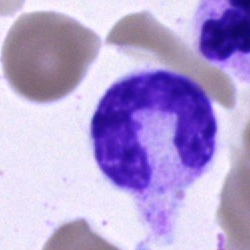

Bone marrow aspirate smear, cell at the center — band-form neutrophil.